Bone marrow aspirate smear
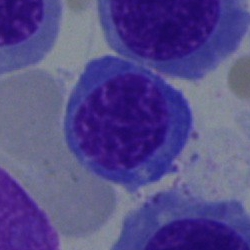
Classification = nucleated red blood cell.